Image size 250×250; bone marrow aspirate smear: 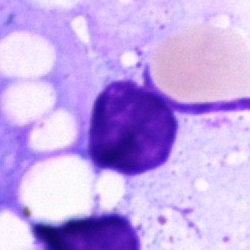

Cell at the center identified as an artefact.